Peripheral blood film · Romanowsky-type stain · field centered on one cell.
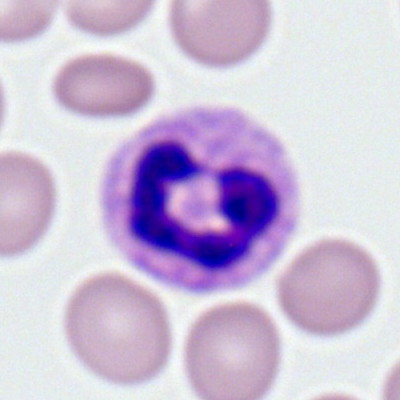

Morphology consistent with a neutrophil (segmented).